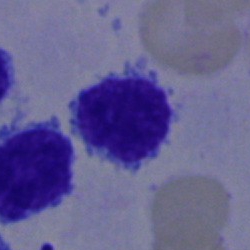

Showing a lymphocyte.